May-Grünwald-Giemsa-stained; field centered on one cell; peripheral blood film: 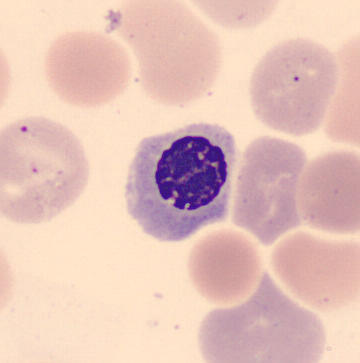

The cell type is erythroblast.